Bone marrow smear.
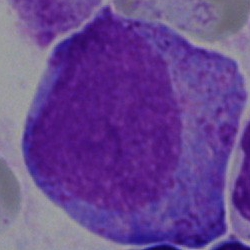 Specimen: bone marrow aspirate smear.
Cell type: progranulocyte.
Lineage: myeloid.